Bone marrow aspirate smear. May-Grünwald-Giemsa/Pappenheim stain
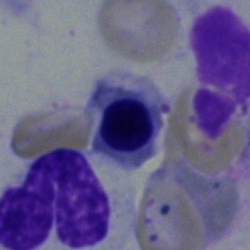Showing an erythroblast.